Bone marrow aspirate smear
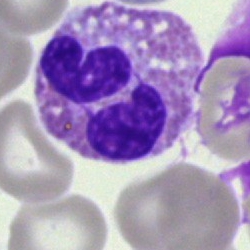

Classification — eosinophil.